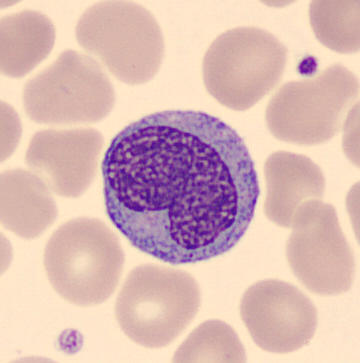
A monocyte.